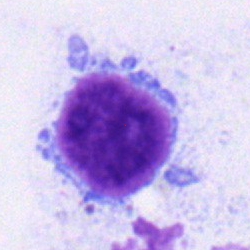

Cell — lymphocyte.